Cropped around one cell; bone marrow aspirate smear — 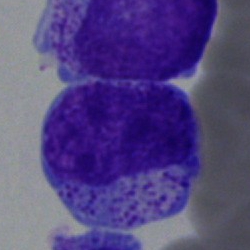
Cell type = progranulocyte.